Cropped around one cell. Bone marrow aspirate smear. 40× objective, oil immersion.
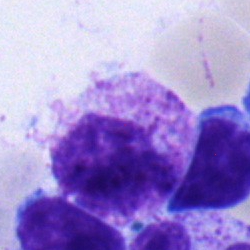 Q: Identify the cell.
A: It is a myelocyte.